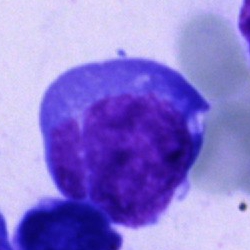

{"cell_type": "blast"}